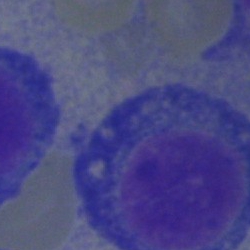Showing a plasma cell.